Bone marrow smear.
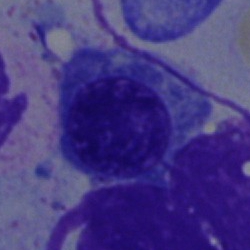 {"cell_type": "erythroblast"}